Bone marrow smear: 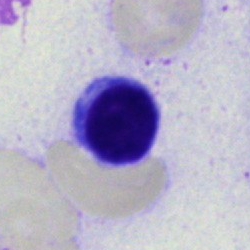

Lymphocyte.